Bone marrow aspirate smear:
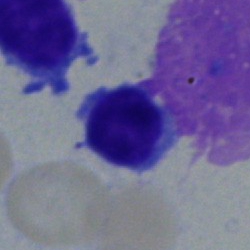
The cell shown is a lymphocyte.